Bone marrow aspirate smear · brightfield, 40× oil-immersion objective.
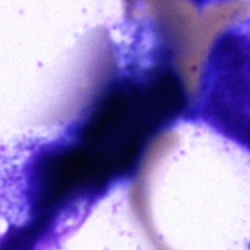

Impression → artifact.